Brightfield microscopy, 40× oil immersion. Pappenheim-stained. Bone marrow smear.
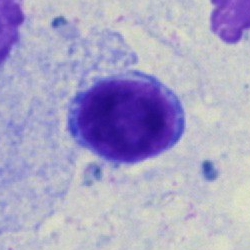

Cell type = lymphocyte.